Bone marrow aspirate smear.
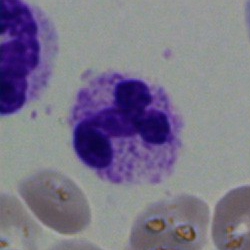 A segmented neutrophil.